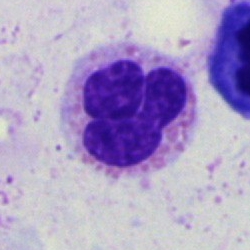

Q: What cell is this?
A: Segmented neutrophil.